Bone marrow smear. Cell of interest centered in the field. 40× oil immersion
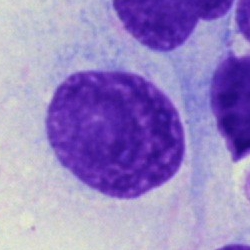 Cell at the center identified as an artifact.